Pappenheim-stained · 40× objective, oil immersion · bone marrow aspirate smear — 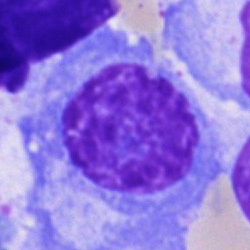Classification = plasmacyte.